MGG-stained. 40× oil immersion. Bone marrow aspirate smear:
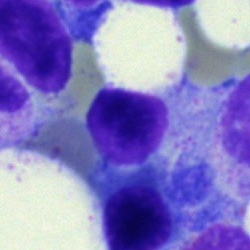Q: Identify the cell.
A: It is a lymphocyte.